Bone marrow aspirate smear
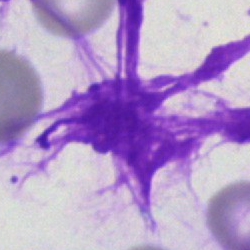
Cell type: artifact.